Bone marrow smear
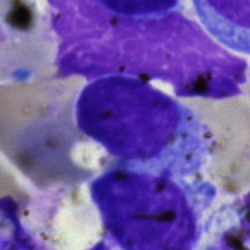

Specimen: bone marrow aspirate smear.
Cell type: lymphocyte.
Lineage: lymphoid.